Bone marrow aspirate smear
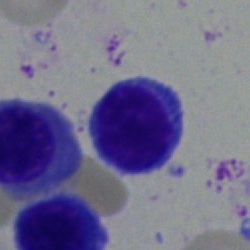The cell is lymphocyte.